May-Grünwald-Giemsa/Pappenheim stain. Bone marrow smear. 250 by 250 pixels.
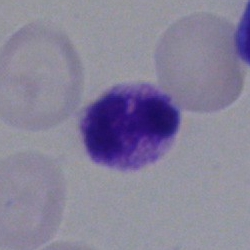
Cell type: segmented neutrophil.